Bone marrow aspirate smear:
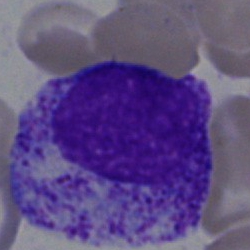 A myelocyte.